Peripheral blood film; automated cell imaging (CellaVision DM96)
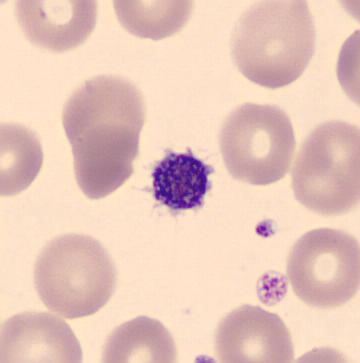 Impression → platelet.